Brightfield, 40× oil-immersion objective. Bone marrow smear. Image size 250×250:
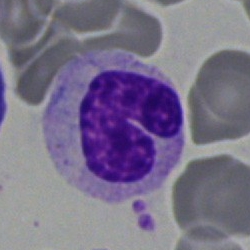

Morphological class — neutrophil (band).